Bone marrow smear; 250 by 250 pixels.
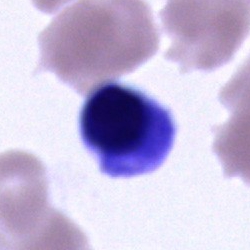Cell type = nucleated red cell.